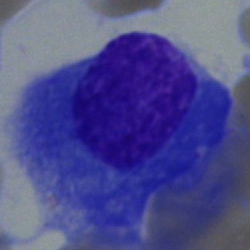Specimen: bone marrow smear.
Cell type: plasmacyte.